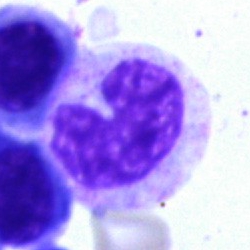 Morphological class = band-form neutrophil.